Bone marrow aspirate smear: 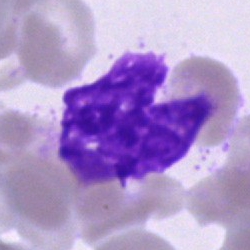Unidentifiable cell.